Bone marrow aspirate smear — 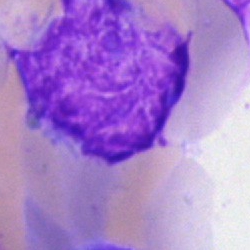An artifact.